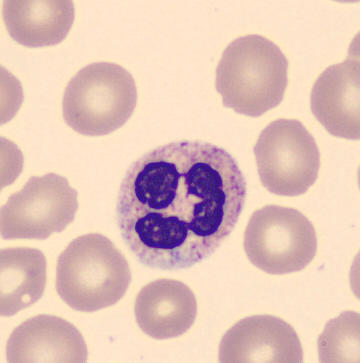

Q: Which cell type is shown here?
A: A neutrophil (segmented).